Bone marrow aspirate smear. Brightfield microscopy, 40× oil immersion — 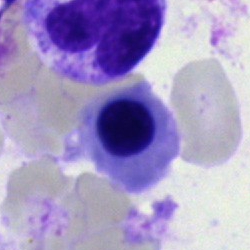Cell type — erythroblast.